Bone marrow aspirate smear; MGG-stained; 250 by 250 pixels:
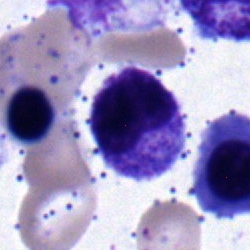 The cell shown is a metamyelocyte.